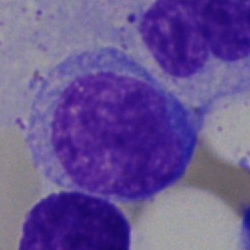Specimen: bone marrow smear.
Classification: promyelocyte.
Lineage: myeloid.